Bone marrow aspirate smear. Cell of interest centered in the field. Pappenheim-stained: 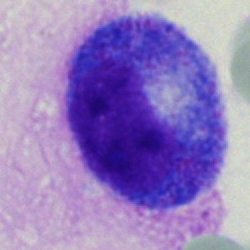
Specimen: bone marrow smear.
Cell: progranulocyte.